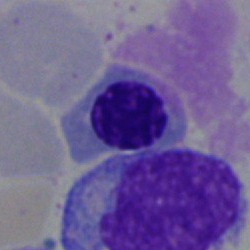Impression — nucleated red cell.